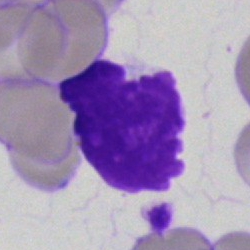
Morphological class = artefact.